Image size 250×250 · bone marrow aspirate smear · 40× objective, oil immersion: 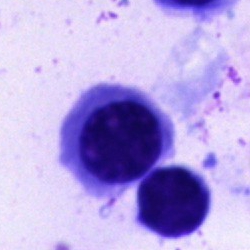
This is a nucleated red blood cell.